Bone marrow smear · 250 by 250 pixels:
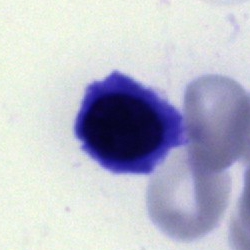Cell: erythroblast.